Bone marrow aspirate smear
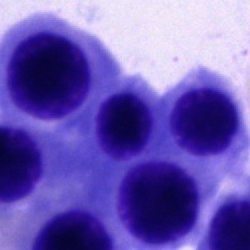This is a nucleated red blood cell.